Romanowsky-type stain. Peripheral blood smear:
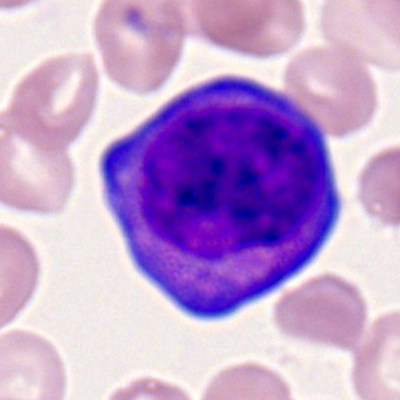
Cell at the center identified as a myeloid blast.